Bone marrow aspirate smear — 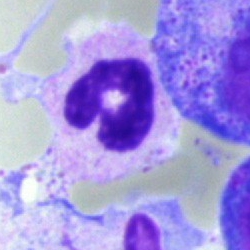Q: What is the morphological classification of this cell?
A: It is a segmented neutrophil.